Bone marrow smear:
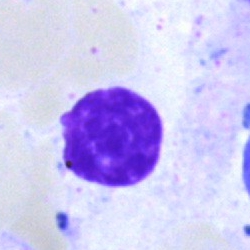Morphology → artefact.